Peripheral blood film: 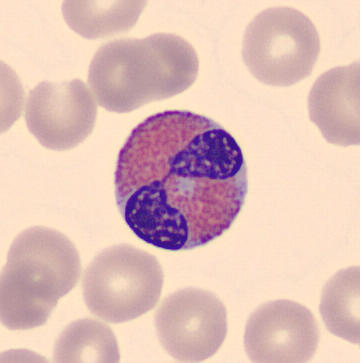Q: What cell is this?
A: This is an eosinophil.